Bone marrow aspirate smear · cropped around one cell: 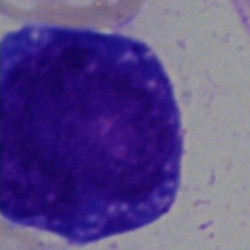

This is a blast.